Peripheral blood smear
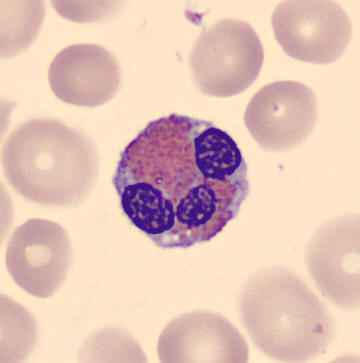Q: What is this?
A: This is an eosinophil.